Bone marrow smear: 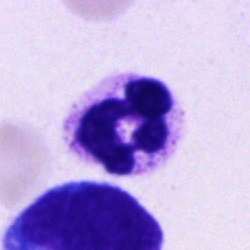 Classification — polymorphonuclear neutrophil.